250×250 px. Bone marrow aspirate smear — 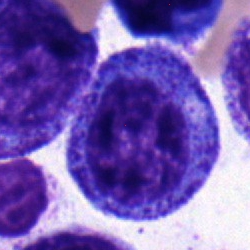Cell at the center identified as a progranulocyte.